250×250. Cell of interest centered in the field. Bone marrow aspirate smear.
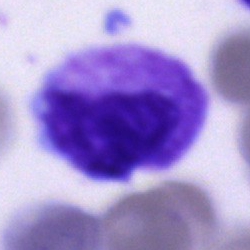

Cell type = artefact.